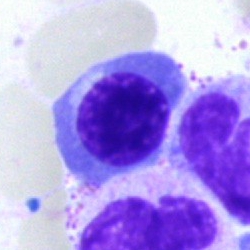
Impression — erythroblast.